Bone marrow aspirate smear — 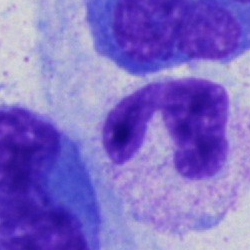Specimen: bone marrow aspirate smear.
Cell: neutrophil (segmented).